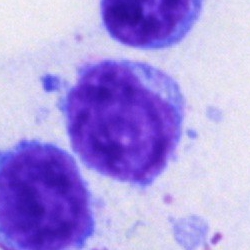
Specimen: bone marrow smear.
Cell: lymphocyte.